May-Grünwald-Giemsa/Pappenheim stain · bone marrow aspirate smear
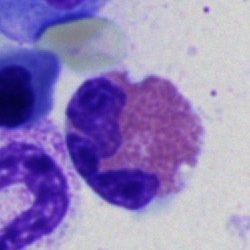Cell: eosinophil.